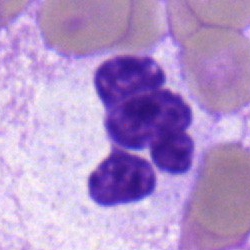This is a neutrophil (segmented).